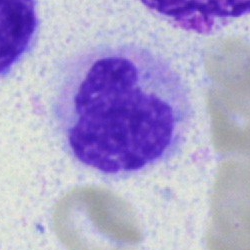{"cell_type": "band-form neutrophil"}